Brightfield, 40× oil-immersion objective · bone marrow smear · May-Grünwald-Giemsa stain
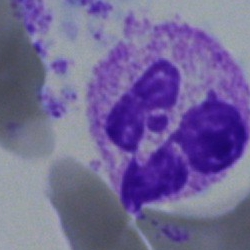

Specimen: bone marrow aspirate smear.
Morphological class: eosinophilic granulocyte.